Bone marrow aspirate smear
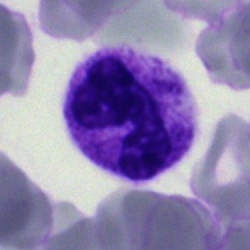
The cell shown is a neutrophil (segmented).